Peripheral blood film:
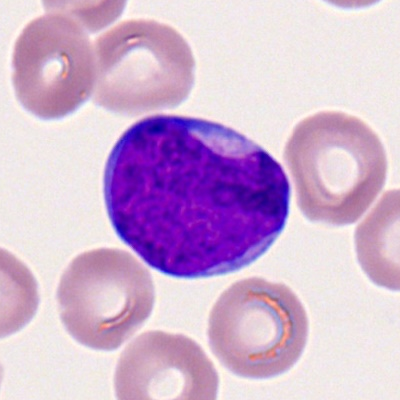The cell shown is a myeloid blast.